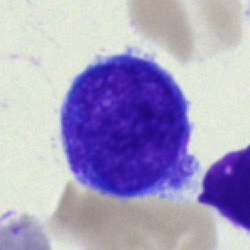

Morphology — blast cell.